Bone marrow aspirate smear. Field centered on one cell. May-Grünwald-Giemsa/Pappenheim stain: 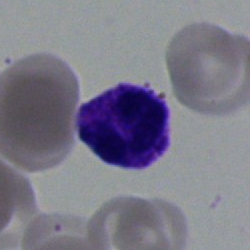
Classification = segmented neutrophil.